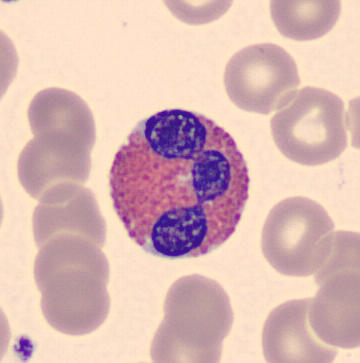Peripheral blood smear.

Cell at the center identified as an eosinophil.